May-Grünwald-Giemsa stain. Bone marrow smear. Field centered on one cell — 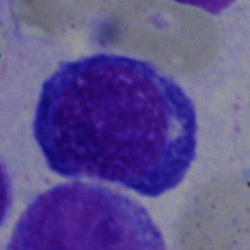

Specimen: bone marrow aspirate smear.
Cell type: normoblast.
Lineage: erythroid.